Single-cell crop; bone marrow aspirate smear
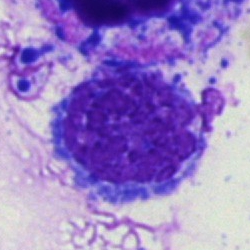

Q: What is shown here?
A: Artifact.